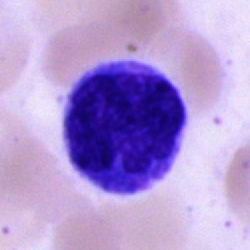

Cell type = monocyte.